Cropped around one cell; bone marrow aspirate smear
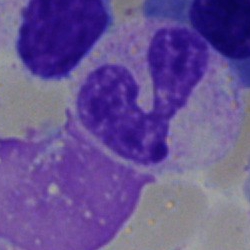Q: Identify the cell.
A: Band neutrophil.